Bone marrow smear: 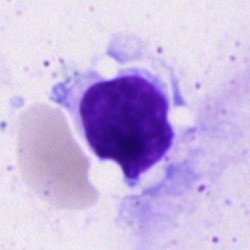

Impression — lymphocyte.